Bone marrow aspirate smear: 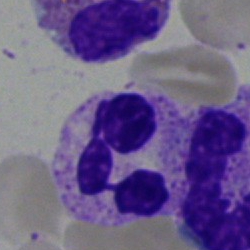
The cell shown is a polymorphonuclear neutrophil.